Bone marrow smear · single-cell crop:
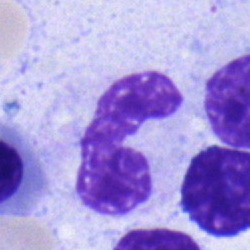

Morphology — band-form neutrophil.